Bone marrow smear: 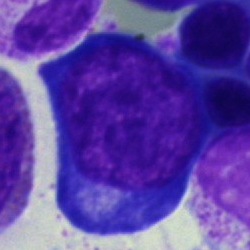Impression → proerythroblast.